Bone marrow smear; field centered on one cell
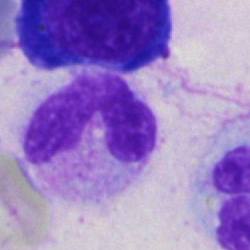
Q: Identify the cell.
A: It is a stab cell.